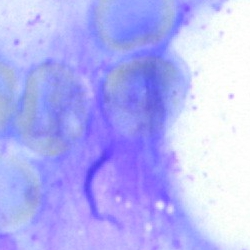Impression — artifact.